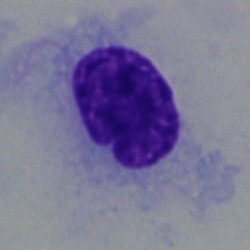The morphological class is hairy cell.